MGG-stained; bone marrow aspirate smear — 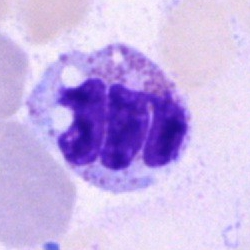
Classification — polymorphonuclear neutrophil.